Bone marrow smear.
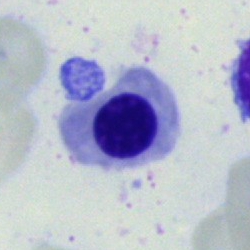
{"cell_type": "erythroblast", "lineage": "erythroid"}